250×250; bone marrow aspirate smear; May-Grünwald-Giemsa stain:
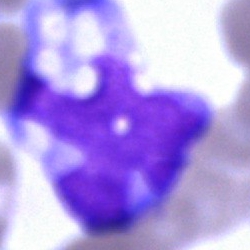
The cell shown is a monocyte.